Bone marrow smear:
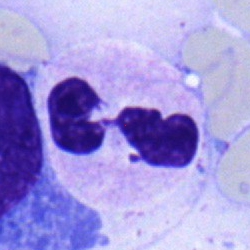
Specimen: bone marrow smear.
Classification: polymorphonuclear neutrophil.